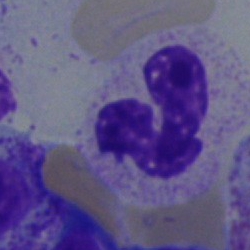

A band-form neutrophil on a bone marrow smear.